Bone marrow aspirate smear. 250 by 250 pixels
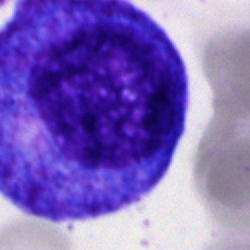
Q: What is shown here?
A: Progranulocyte.